MGG-stained; bone marrow aspirate smear; 250 by 250 pixels:
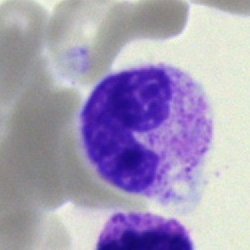The cell shown is a neutrophil (segmented).